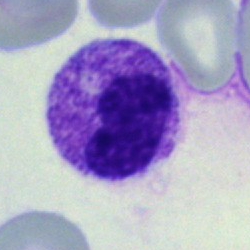 Classification = neutrophil (band).